Romanowsky-stained · peripheral blood film · brightfield, 100× oil-immersion objective: 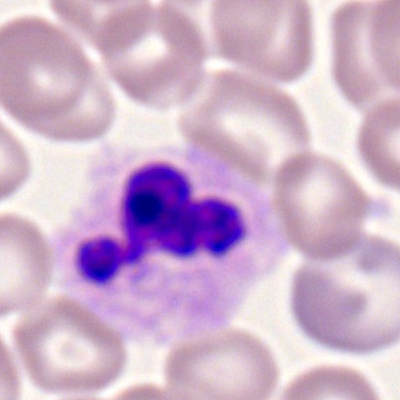
Q: Which cell type is shown here?
A: This is a neutrophil (segmented).